Bone marrow aspirate smear: 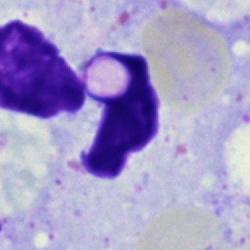Q: What is shown here?
A: An artifact.